Bone marrow smear: 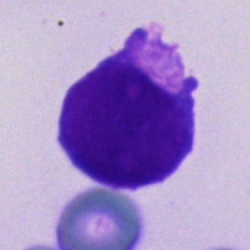 Morphology consistent with a blast.